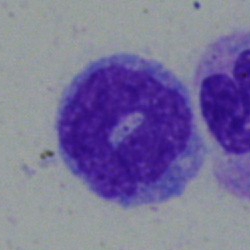Monocyte.